Cropped around one cell. Bone marrow smear — 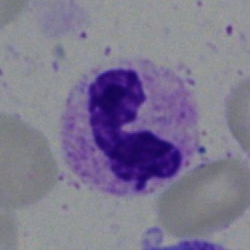 Q: Which cell type is shown here?
A: This is a polymorphonuclear neutrophil.